Pappenheim-stained; field centered on one cell; bone marrow smear: 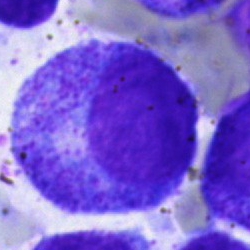

Q: Identify the cell.
A: This is a progranulocyte.